Cropped around one cell; bone marrow smear: 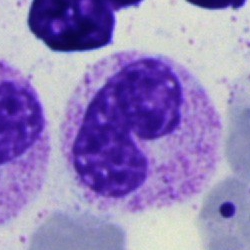

Q: What is shown here?
A: It is a stab cell.